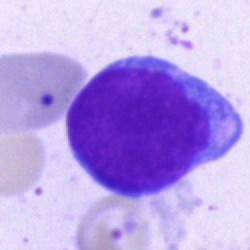A blast on a bone marrow smear.